Bone marrow aspirate smear.
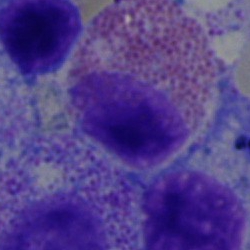

Cell: eosinophilic granulocyte.